Bone marrow aspirate smear.
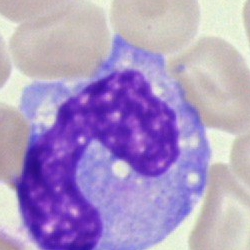This is a monocyte.